Bone marrow aspirate smear:
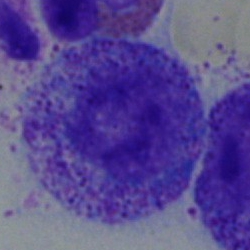

{"cell_type": "myelocyte"}